Image size 400×400; peripheral blood smear:
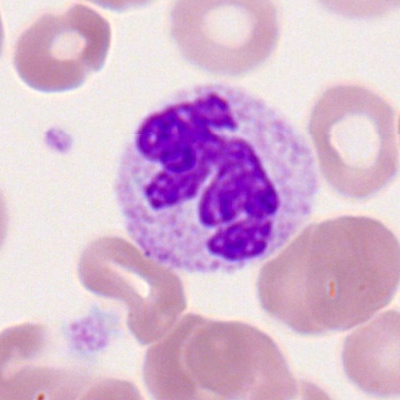 Specimen: peripheral blood film.
Morphological class: neutrophil (segmented).